Bone marrow smear. May-Grünwald-Giemsa/Pappenheim stain:
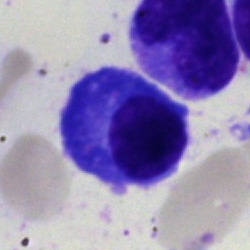
A plasmacyte.